Bone marrow aspirate smear.
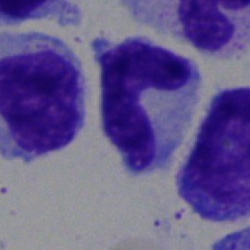
{"cell_type": "segmented neutrophil"}